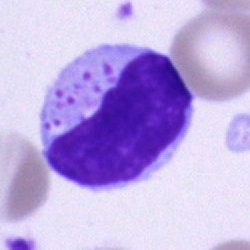Cell — lymphocyte.